250 by 250 pixels. Bone marrow aspirate smear
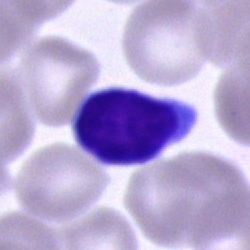
Classification: lymphocyte.